Bone marrow aspirate smear — 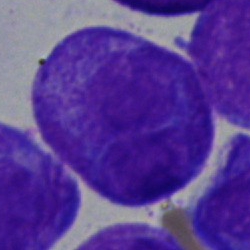
{"cell_type": "progranulocyte"}